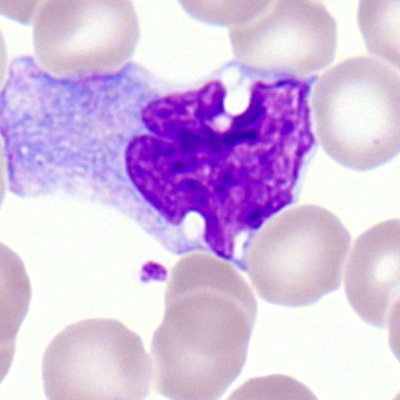
Q: Which cell type is shown here?
A: A monocyte.